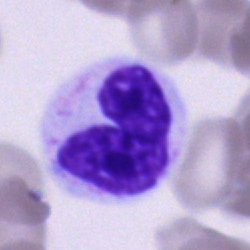 Specimen: bone marrow smear.
Cell: neutrophil (band).
Lineage: myeloid.